250×250 px. Bone marrow smear
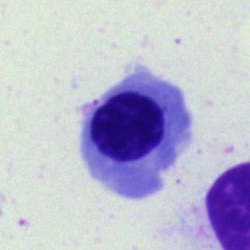

This is a nucleated red cell.